250×250; 40× objective, oil immersion; bone marrow aspirate smear — 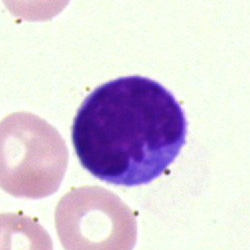{"cell_type": "lymphocyte"}